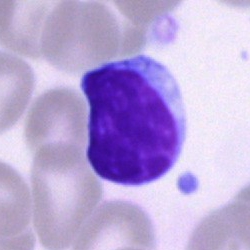
This is a lymphocyte.